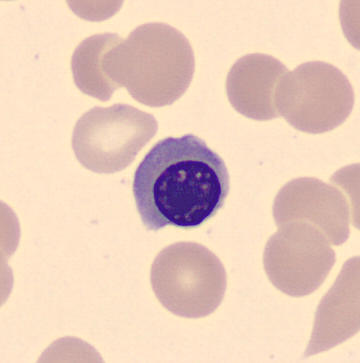 Morphology consistent with an erythroblast.

Peripheral blood smear · MGG stain · CellaVision DM96 digital cell image.